Bone marrow aspirate smear — 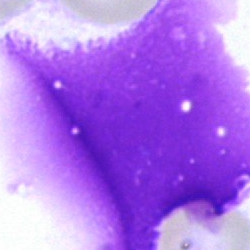Q: What is shown here?
A: This is an artifact.